Peripheral blood film:
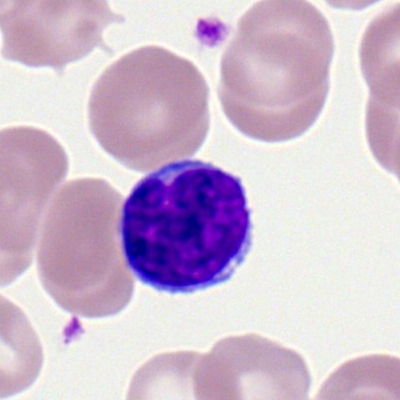
The morphological class is lymphocyte.